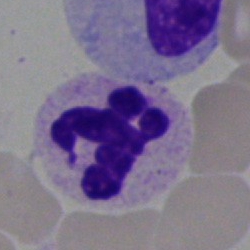Bone marrow smear showing a polymorphonuclear neutrophil.